Bone marrow aspirate smear. Cropped around one cell: 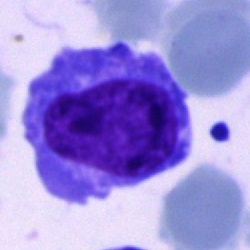 This is a blast.